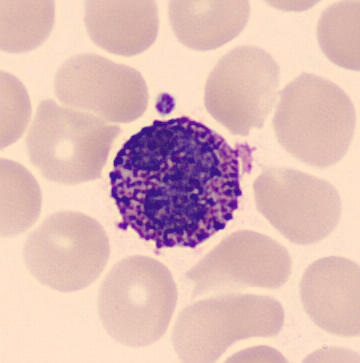 {"cell_type": "basophil", "lineage": "myeloid"}

Image: Peripheral blood film.